Bone marrow smear
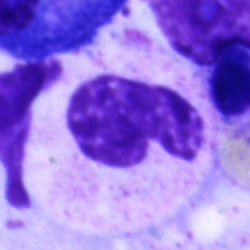 Cell type = polymorphonuclear neutrophil.